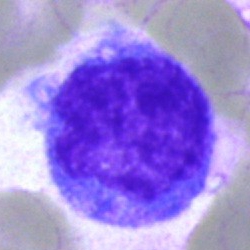
Impression — promyelocyte.